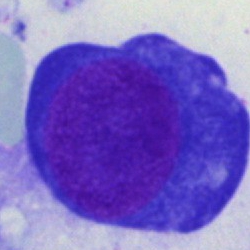 This is a pronormoblast.